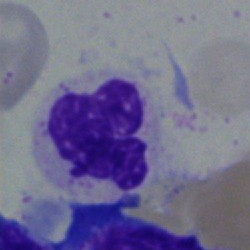 Cell = polymorphonuclear neutrophil.